Bone marrow smear:
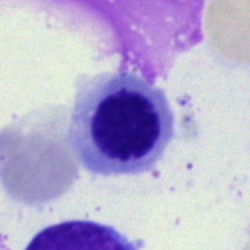Specimen: bone marrow smear.
Cell type: nucleated red blood cell.
Lineage: erythroid.